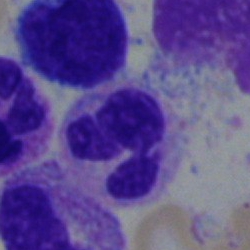 Morphological class = segmented neutrophil.